Peripheral blood film: 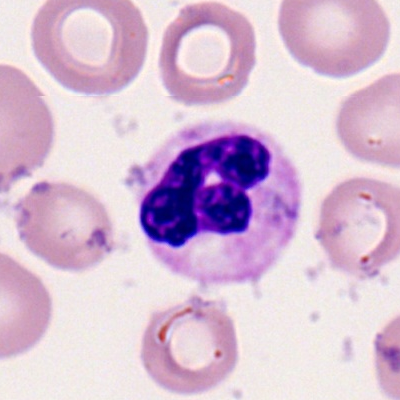

Q: What type of cell is this?
A: This is a neutrophil (segmented).